Bone marrow aspirate smear: 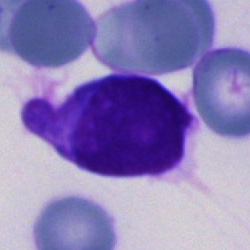Q: What cell is this?
A: Blast.